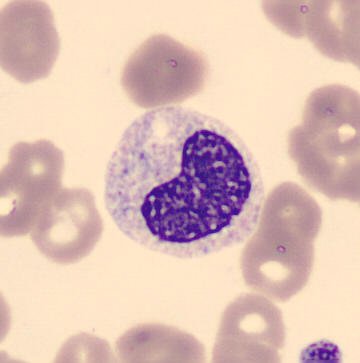 A metamyelocyte.